Bone marrow smear: 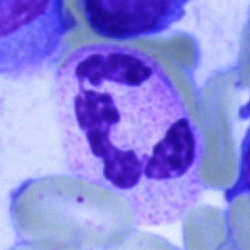

Morphology → neutrophil (segmented).